Cell of interest centered in the field. Bone marrow aspirate smear
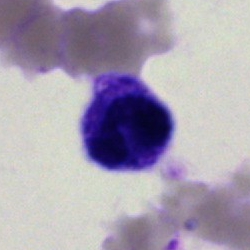

Morphology consistent with an artifact.